250×250. Bone marrow aspirate smear.
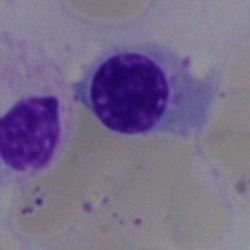 Specimen: bone marrow aspirate smear.
Cell: erythroblast.
Lineage: erythroid.